Brightfield, 40× oil-immersion objective. Bone marrow aspirate smear.
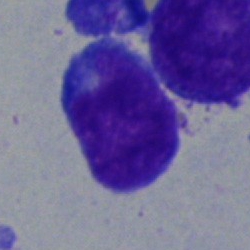

Q: What is shown here?
A: Blast.